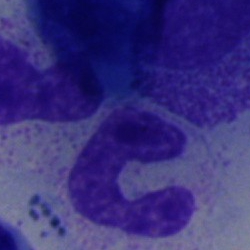Cell: neutrophil (band).